Romanowsky-type stain; peripheral blood film: 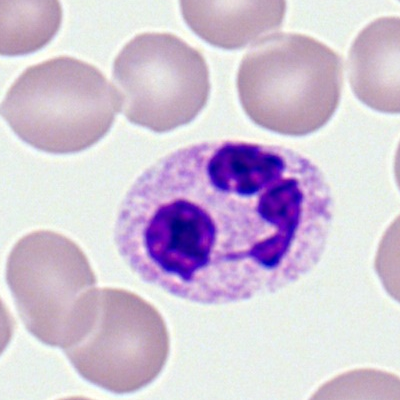 Q: Which cell type is shown here?
A: A segmented neutrophil.